MGG-stained · bone marrow aspirate smear:
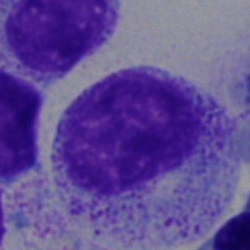
Cell: myelocyte.